Bone marrow aspirate smear.
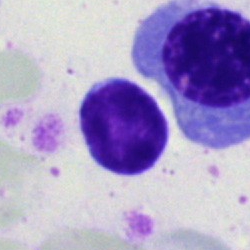
Impression → lymphocyte.